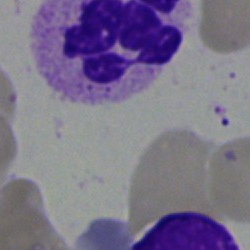

Polymorphonuclear neutrophil.